Brightfield, 40× oil-immersion objective; bone marrow smear
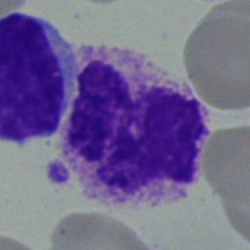
Morphology — neutrophil (segmented).